Bone marrow aspirate smear — 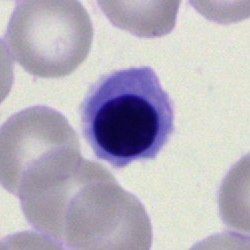

Impression — nucleated red blood cell.